Bone marrow aspirate smear — 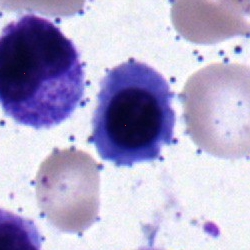Cell type: erythroblast.